Bone marrow aspirate smear:
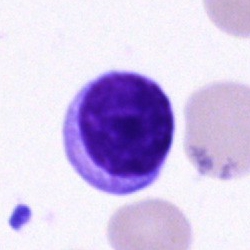
Cell at the center identified as a lymphocyte.